MGG-stained. Bone marrow smear — 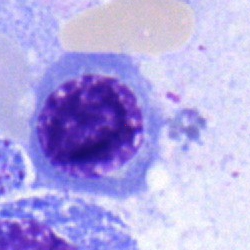 Impression → normoblast.